Bone marrow aspirate smear:
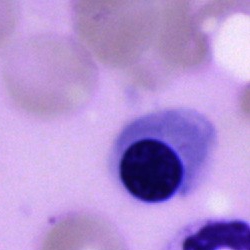 Erythroblast.